40× objective, oil immersion · bone marrow aspirate smear:
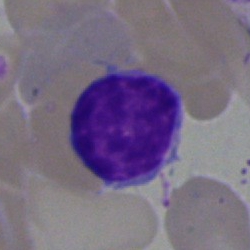 Morphology — lymphocyte.